250×250 · bone marrow smear.
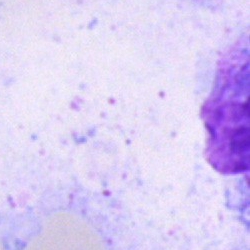

The cell type is artifact.